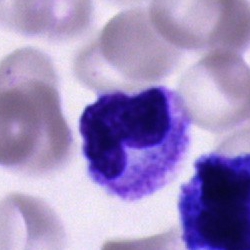
Segmented neutrophil.